Bone marrow aspirate smear · MGG-stained: 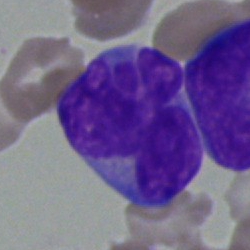The cell shown is a blast.